400×400 px. M8 digital microscope (Precipoint), 100× oil immersion. Peripheral blood smear
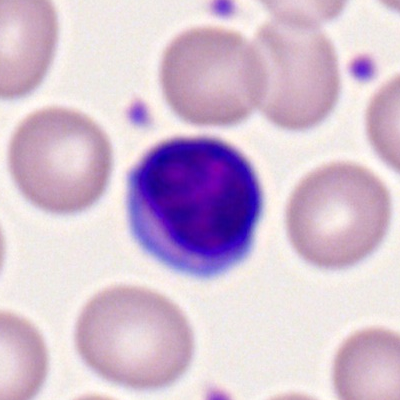
This is a lymphocyte.